40× oil immersion; bone marrow smear; field centered on one cell: 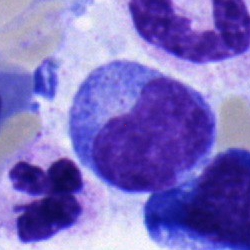Morphology consistent with a lymphocyte.